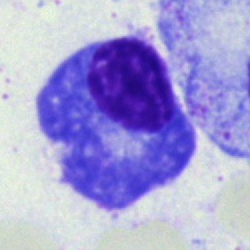Bone marrow smear showing a plasmacyte.